250×250; bone marrow smear; Pappenheim-stained: 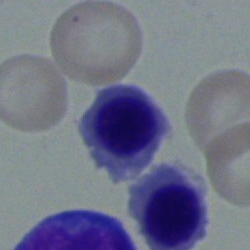Q: What is the morphological classification of this cell?
A: Nucleated red cell.